Bone marrow smear · May-Grünwald-Giemsa/Pappenheim stain: 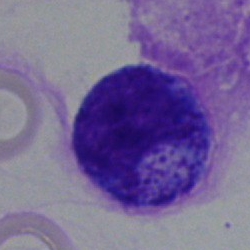 This is a promyelocyte.